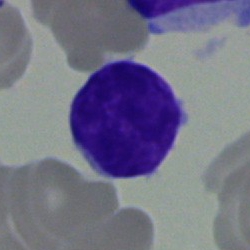 The morphological class is lymphocyte.